Bone marrow smear; brightfield, 40× oil-immersion objective; MGG-stained — 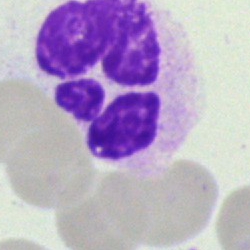

Morphology → artefact.